Peripheral blood film · image size 400×400 · field centered on one cell.
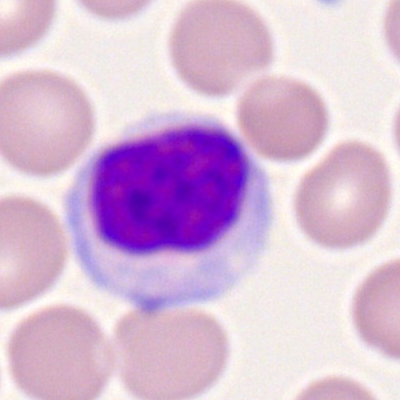
Typical lymphocyte.